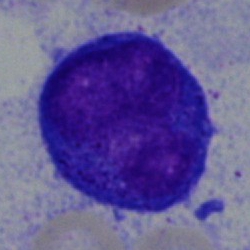
A progranulocyte.